Bone marrow smear: 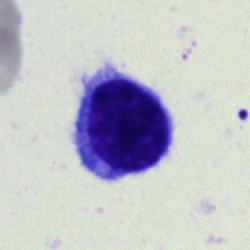
Cell: lymphocyte.